250 by 250 pixels; bone marrow aspirate smear: 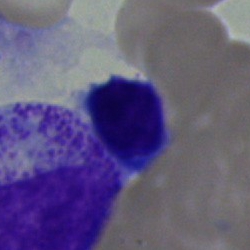
{"cell_type": "lymphocyte", "lineage": "lymphoid"}